Brightfield, 100× oil-immersion objective; peripheral blood smear.
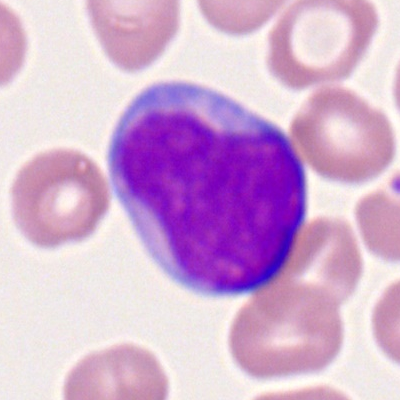 Morphological class: myeloblast.